Bone marrow aspirate smear
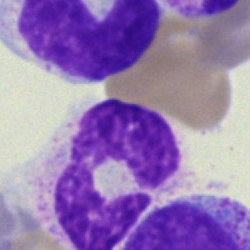

The cell type is segmented neutrophil.